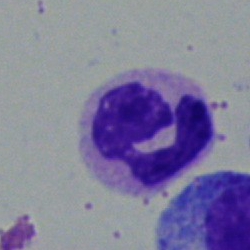 {"cell_type": "polymorphonuclear neutrophil", "lineage": "myeloid"}